Bone marrow smear. Pappenheim-stained. 250×250.
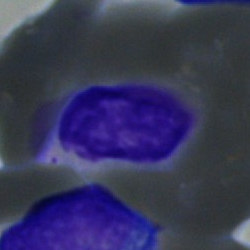Morphology consistent with a lymphocyte.